40× objective, oil immersion · bone marrow smear · May-Grünwald-Giemsa/Pappenheim stain: 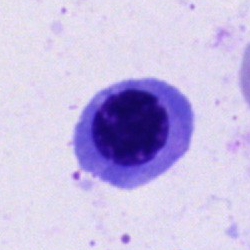 Classification = nucleated red cell.